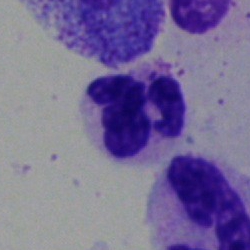

Q: Which cell type is shown here?
A: A neutrophil (segmented).